Peripheral blood smear.
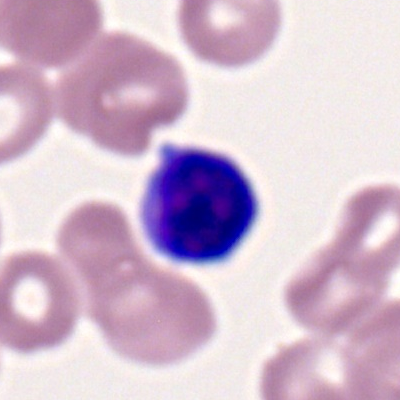 Q: What cell is this?
A: Lymphocyte.